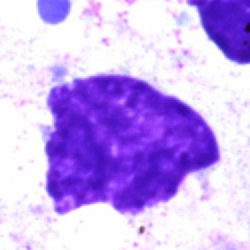

Classification — artefact.